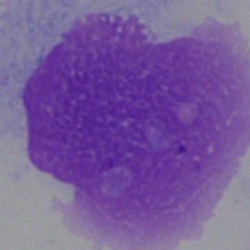

Q: What is shown here?
A: It is an artefact.